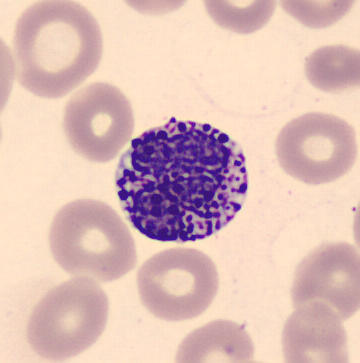 Acquisition: Peripheral blood smear · cell of interest centered in the field.

Q: What is shown here?
A: It is a basophilic granulocyte.